Bone marrow smear
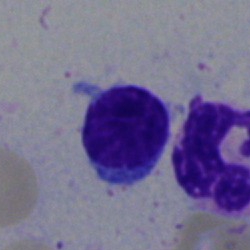

Cell = lymphocyte.